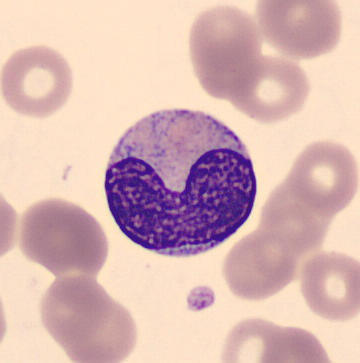This is a metamyelocyte.
Preparation: Peripheral blood smear.